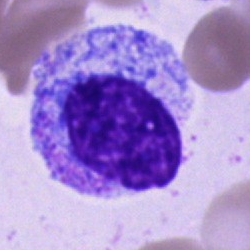 Morphology — progranulocyte.